250×250. Bone marrow smear: 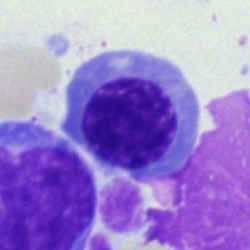 Morphology consistent with a nucleated red blood cell.